Peripheral blood smear
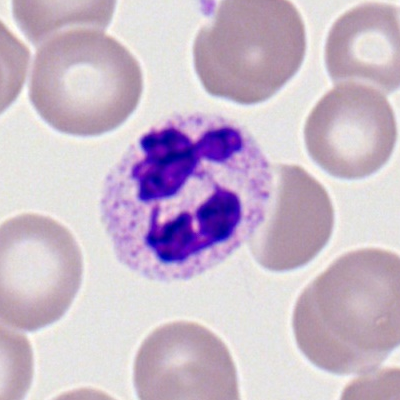The cell shown is a polymorphonuclear neutrophil.